Peripheral blood film; May-Grünwald-Giemsa-stained; imaged on a CellaVision DM96 analyser — 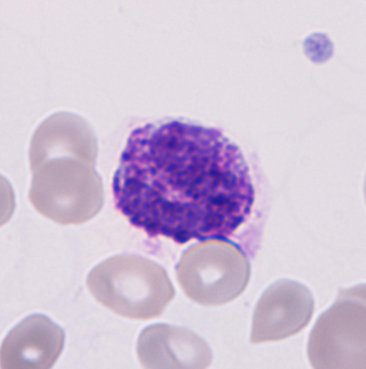

Showing a basophilic granulocyte.